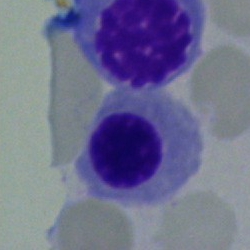 Q: What cell is this?
A: This is an erythroblast.